Field centered on one cell · bone marrow aspirate smear — 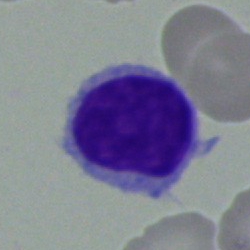 Classification — lymphocyte.